Bone marrow aspirate smear; 250 by 250 pixels; Pappenheim-stained
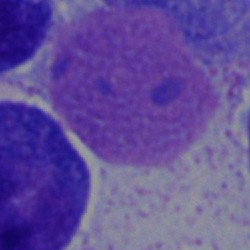

Q: What is shown here?
A: Artefact.